Pappenheim-stained; bone marrow aspirate smear; brightfield microscopy, 40× oil immersion — 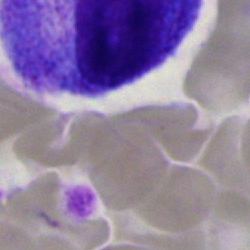
This is an artefact.